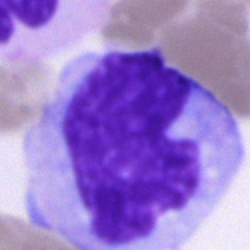 Morphological class = monocyte.